Bone marrow aspirate smear — 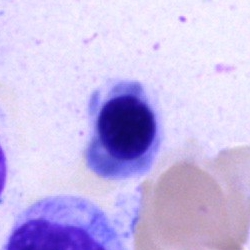

Impression — erythroblast.